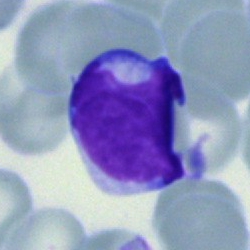
Specimen: bone marrow aspirate smear.
Classification: lymphocyte.